Bone marrow aspirate smear:
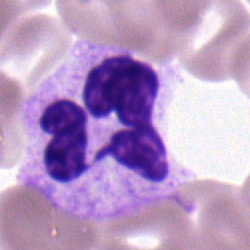

Specimen: bone marrow smear.
Cell type: segmented neutrophil.
Lineage: myeloid.